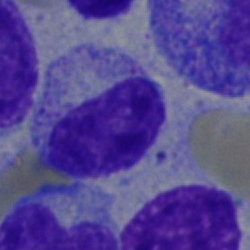 Single-cell crop from a bone marrow smear: myelocyte.